250×250 px; single-cell crop; bone marrow aspirate smear
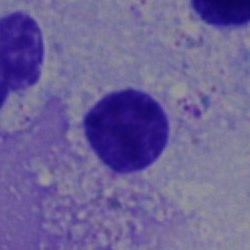

The cell shown is a lymphocyte.